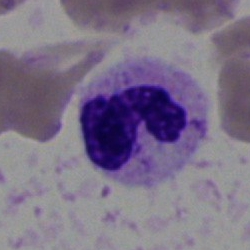

Bone marrow aspirate smear, cell at the center — neutrophil (segmented).